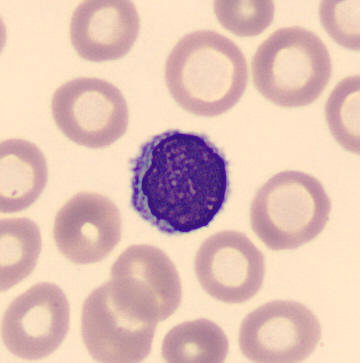 Image: Peripheral blood smear.
Morphology — lymphocyte.